Bone marrow aspirate smear:
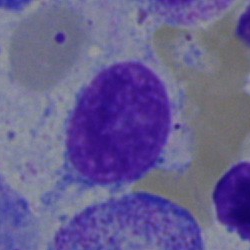

The classification is lymphocyte.